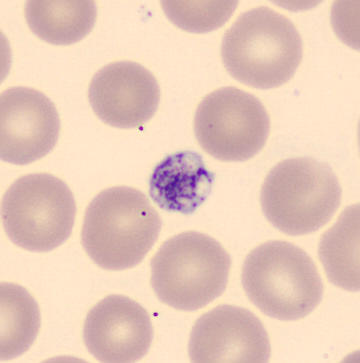Q: What is this?
A: This is a platelet (thrombocyte).